Bone marrow aspirate smear:
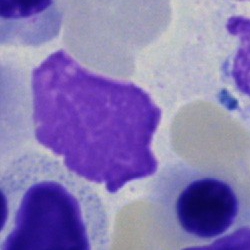 Specimen: bone marrow aspirate smear.
Cell type: artifact.